Bone marrow aspirate smear: 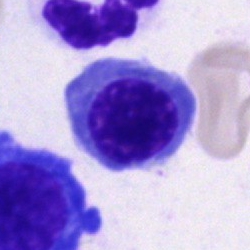Specimen: bone marrow aspirate smear.
Cell: nucleated red blood cell.